Bone marrow aspirate smear.
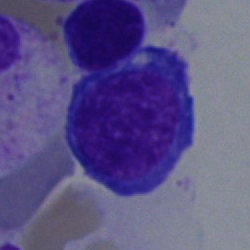

This is a nucleated red blood cell.